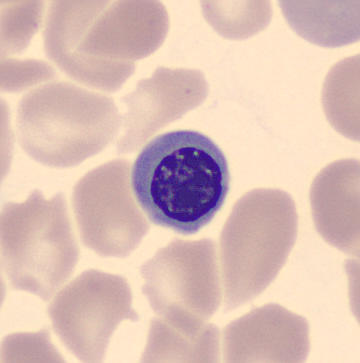 Morphological class: erythroblast.

Acquisition: CellaVision DM96 · peripheral blood film · image size 360×363.